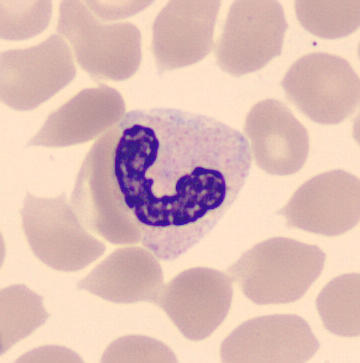 Peripheral blood smear.

Cell — band neutrophil.